Bone marrow aspirate smear; MGG-stained: 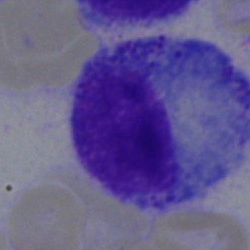

The cell shown is a progranulocyte.